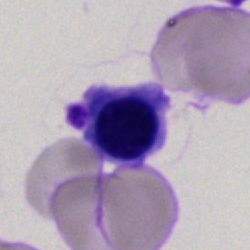Q: Identify the cell.
A: Nucleated red cell.